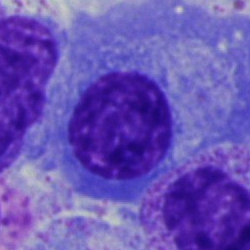Plasmacyte.